Bone marrow smear; brightfield microscopy, 40× oil immersion; Pappenheim-stained.
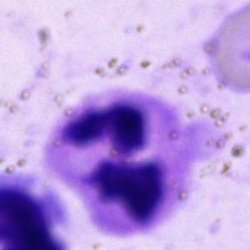

Specimen: bone marrow aspirate smear.
Morphological class: neutrophil (segmented).